Bone marrow aspirate smear · brightfield, 40× oil-immersion objective · May-Grünwald-Giemsa/Pappenheim stain
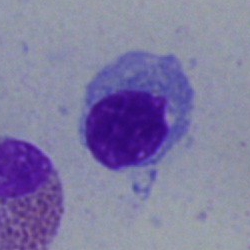
Classification = erythroblast.